Field centered on one cell · bone marrow smear · MGG-stained
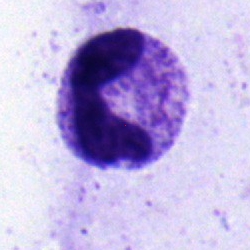

A stab cell.